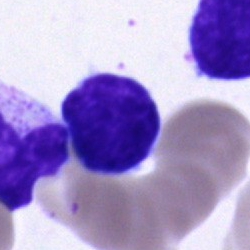 Single-cell crop from a bone marrow smear: lymphocyte.